Bone marrow aspirate smear.
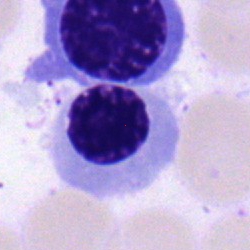 {"cell_type": "nucleated red blood cell", "lineage": "erythroid"}